MGG-stained · bone marrow smear: 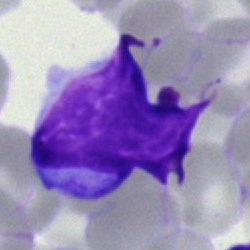
This is a lymphocyte.